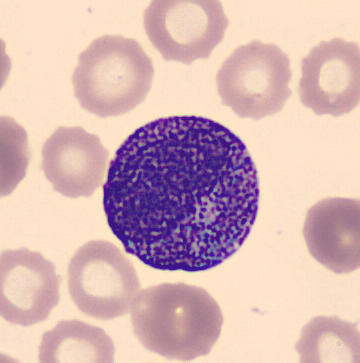Acquisition: Peripheral blood smear.
Cell type: progranulocyte.